Image size 250×250 · bone marrow aspirate smear · brightfield microscopy, 40× oil immersion.
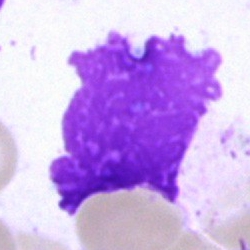

Specimen: bone marrow smear.
Classification: artifact.